MGG-stained · bone marrow aspirate smear:
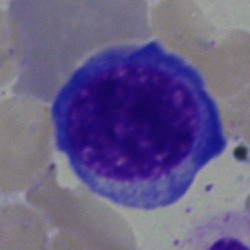

Q: What type of cell is this?
A: Nucleated red blood cell.